Bone marrow smear; image size 250×250: 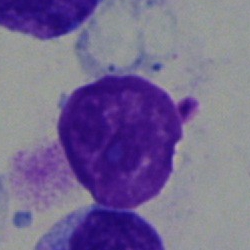

An artifact.